Bone marrow aspirate smear. 250×250. Brightfield microscopy, 40× oil immersion
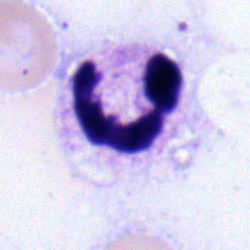
Impression → polymorphonuclear neutrophil.